Cropped around one cell · 250×250 px · bone marrow smear.
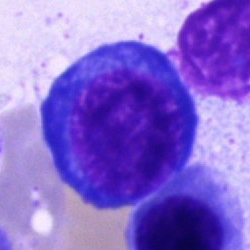Morphology consistent with a proerythroblast.